Bone marrow smear — 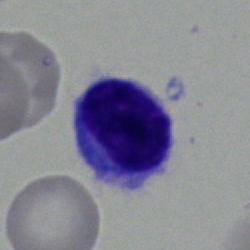

{"cell_type": "lymphocyte", "lineage": "lymphoid"}